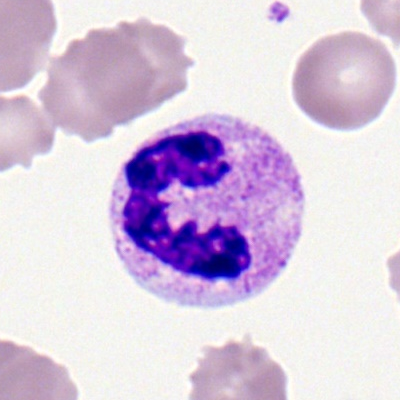 Classification = segmented neutrophil.